Bone marrow smear:
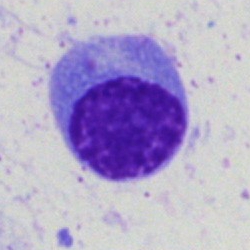

Showing a plasma cell.